Bone marrow smear — 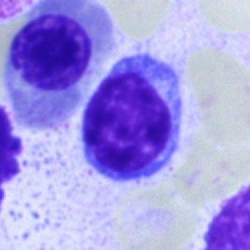
Showing a lymphocyte.